Bone marrow aspirate smear
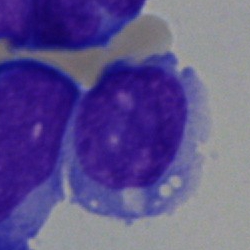Q: What cell is this?
A: This is a blast.